Bone marrow aspirate smear; cell of interest centered in the field; Pappenheim-stained:
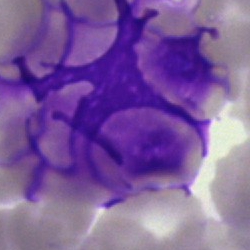

Q: What is shown here?
A: An artifact.